Bone marrow aspirate smear; 250×250 px.
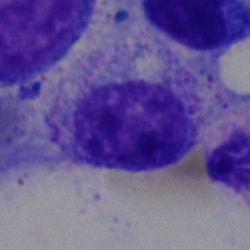Morphology consistent with a myelocyte.